Bone marrow smear. Brightfield microscopy, 40× oil immersion.
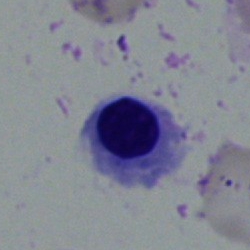
This is a nucleated red blood cell.